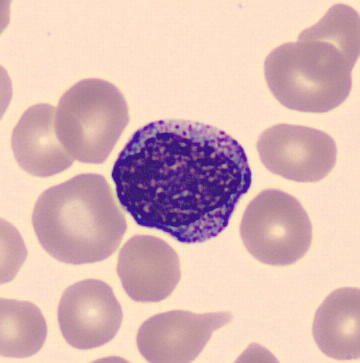
Preparation: Peripheral blood smear. MGG stain. The cell shown is a myelocyte.